Cropped around one cell. Bone marrow smear. May-Grünwald-Giemsa stain.
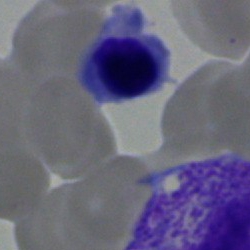
The cell type is nucleated red cell.